Bone marrow aspirate smear.
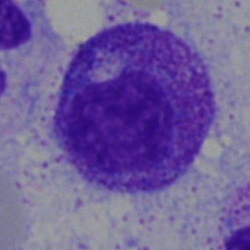 Q: What cell is this?
A: It is a myelocyte.